Bone marrow aspirate smear.
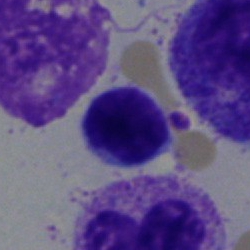

Specimen: bone marrow aspirate smear.
Classification: lymphocyte.
Lineage: lymphoid.